Bone marrow smear — 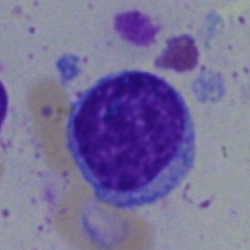Cell type — lymphocyte.